Bone marrow smear:
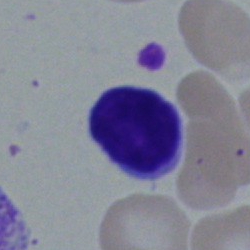
Impression → lymphocyte.